Bone marrow smear · brightfield, 40× oil-immersion objective.
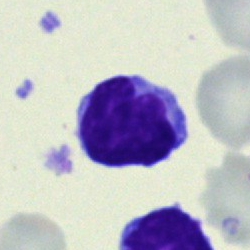

Showing a lymphocyte.